MGG-stained. Brightfield, 40× oil-immersion objective. Bone marrow smear — 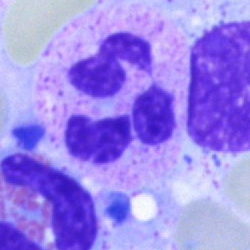The cell is polymorphonuclear neutrophil.